Bone marrow aspirate smear — 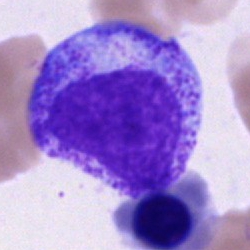

Q: What is the morphological classification of this cell?
A: Promyelocyte.